May-Grünwald-Giemsa/Pappenheim stain; bone marrow smear — 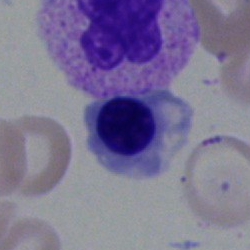

This is a normoblast.